Bone marrow aspirate smear. Brightfield microscopy, 40× oil immersion
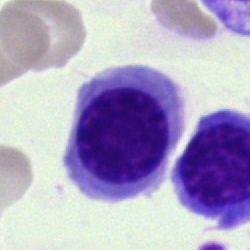

This is a nucleated red cell.